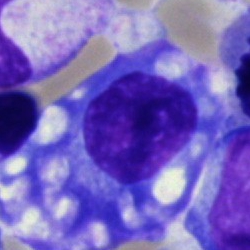 Classification: plasmacyte.